Bone marrow smear — 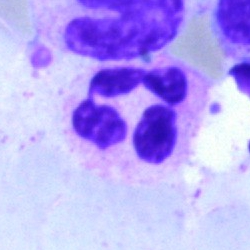 Classification = segmented neutrophil.